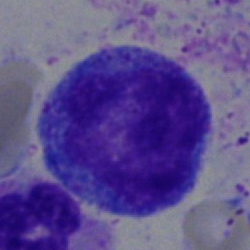 The cell shown is a progranulocyte.